Cropped around one cell · bone marrow aspirate smear — 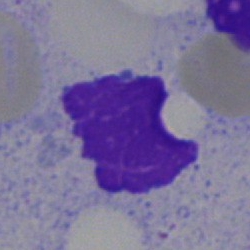Specimen: bone marrow aspirate smear.
Morphological class: artefact.